250×250 px. Bone marrow smear:
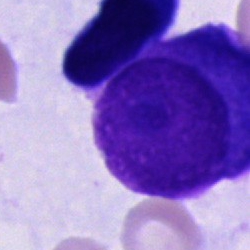Cell = plasma cell.